Image size 250×250 · brightfield, 40× oil-immersion objective · bone marrow smear — 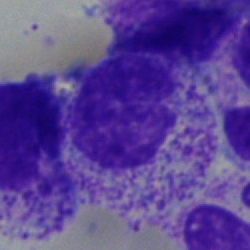 Morphological class: myelocyte.